Bone marrow aspirate smear — 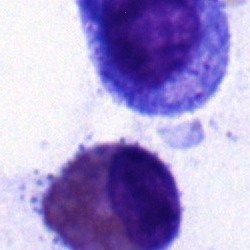Cell — promyelocyte.